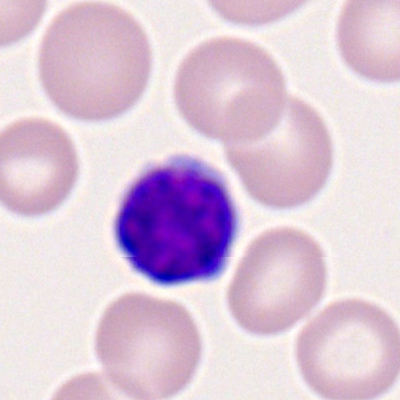 The cell is lymphocyte.